Field centered on one cell; bone marrow aspirate smear
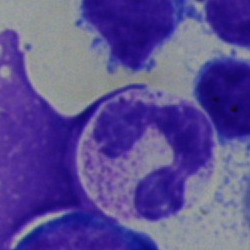

Showing a neutrophil (segmented).